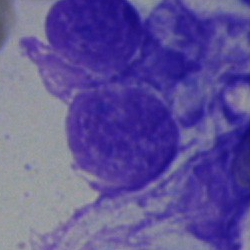
Specimen: bone marrow aspirate smear.
Cell: artifact.